Bone marrow smear
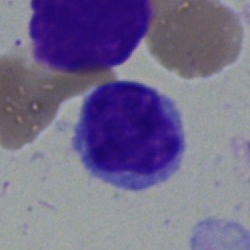This is a lymphocyte.